Image size 250×250. Bone marrow aspirate smear. May-Grünwald-Giemsa/Pappenheim stain: 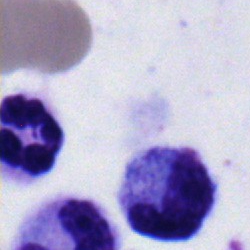Q: What type of cell is this?
A: Segmented neutrophil.